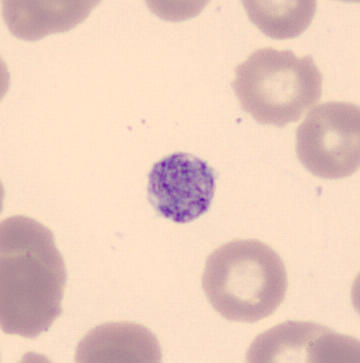

Q: What is this?
A: This is a thrombocyte.